250×250. May-Grünwald-Giemsa/Pappenheim stain. Bone marrow aspirate smear.
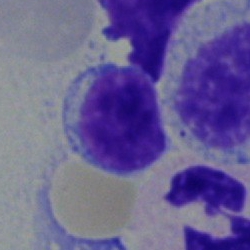
Showing a lymphocyte.